250×250 px. Bone marrow smear. Pappenheim-stained:
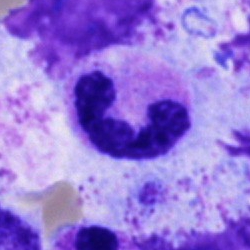
{"cell_type": "segmented neutrophil", "lineage": "myeloid"}